Bone marrow smear · 40× oil immersion.
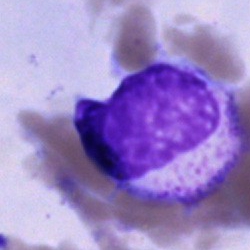
An unidentifiable cell.